Bone marrow aspirate smear.
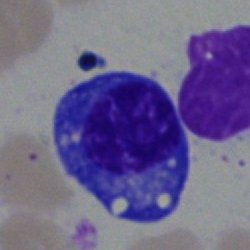 Impression — plasma cell.